Bone marrow aspirate smear: 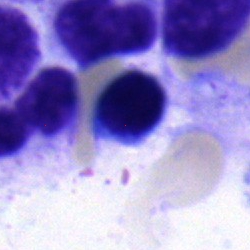

Cell at the center identified as a normoblast.